Bone marrow aspirate smear.
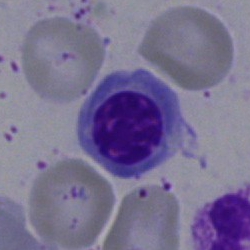 The cell shown is an erythroblast.